Bone marrow aspirate smear; 40× objective, oil immersion — 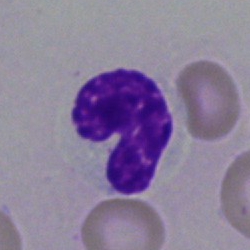

Showing a band neutrophil.